Bone marrow aspirate smear
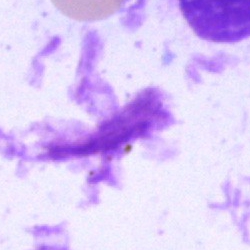Cell type = artifact.